Bone marrow aspirate smear; Pappenheim-stained.
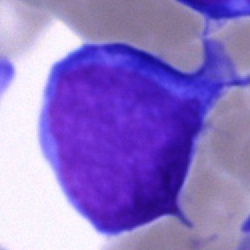 Blast.